Bone marrow smear. Brightfield microscopy, 40× oil immersion — 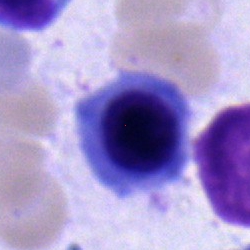
Morphological class — nucleated red cell.